Peripheral blood film
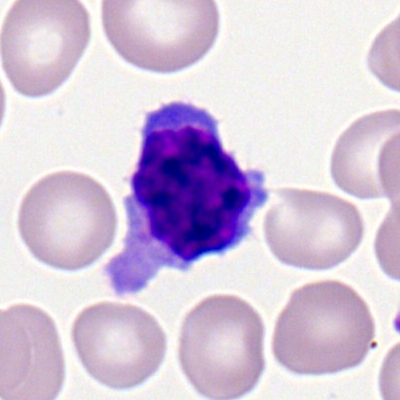
Cell: typical lymphocyte.